Bone marrow smear · 40× oil immersion:
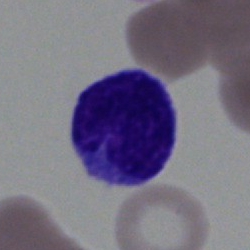Q: What is shown here?
A: A lymphocyte.